Bone marrow smear — 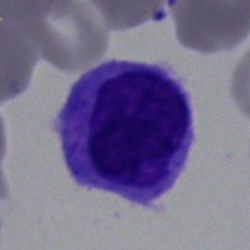
Q: What cell is this?
A: It is a lymphocyte.